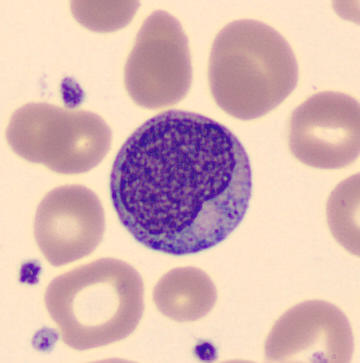The cell shown is a myelocyte. Preparation: May-Grünwald-Giemsa-stained · peripheral blood smear.